Bone marrow aspirate smear — 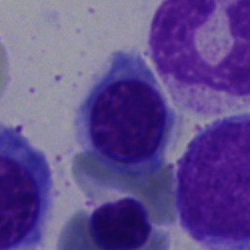
Cell type: nucleated red blood cell.